Bone marrow aspirate smear · MGG-stained.
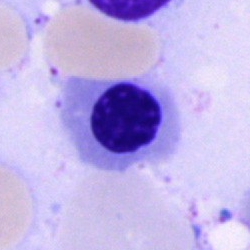Impression → nucleated red blood cell.